May-Grünwald-Giemsa/Pappenheim stain · bone marrow smear.
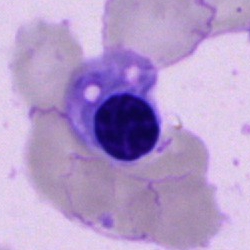
The cell shown is an erythroblast.